Bone marrow aspirate smear · single-cell crop — 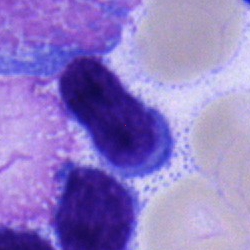
The cell shown is a lymphocyte.